Bone marrow aspirate smear · brightfield microscopy, 40× oil immersion: 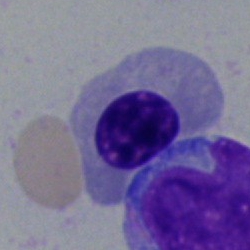Specimen: bone marrow aspirate smear.
Cell: normoblast.